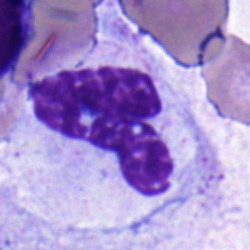

Classification — polymorphonuclear neutrophil.